Bone marrow aspirate smear · 40× objective, oil immersion.
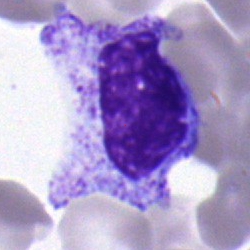Cell at the center identified as a metamyelocyte.